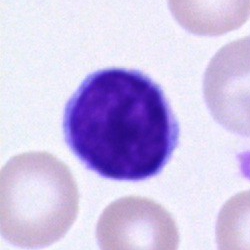

Q: What is the morphological classification of this cell?
A: This is a lymphocyte.